Bone marrow aspirate smear · 250×250:
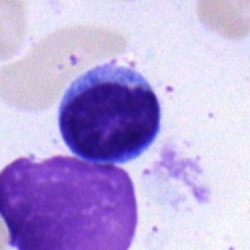
Morphological class = lymphocyte.